Peripheral blood film. Single-cell crop — 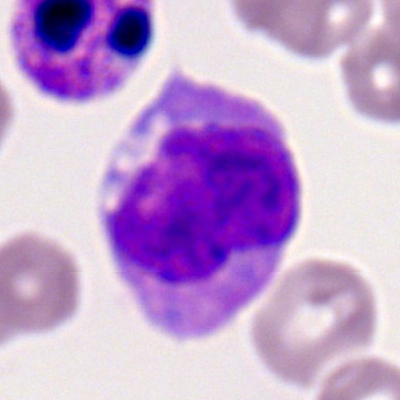
Q: Identify the cell.
A: This is a monocyte.